Brightfield microscopy, 40× oil immersion; Pappenheim-stained; bone marrow smear:
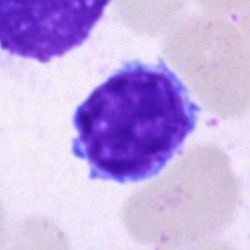

A lymphocyte.